Bone marrow smear; May-Grünwald-Giemsa stain — 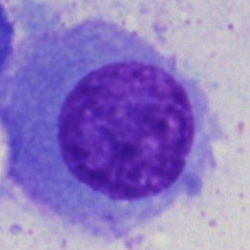
Cell type: plasmacyte.